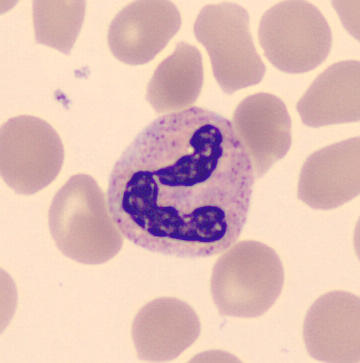

Preparation: Peripheral blood smear; cell of interest centered in the field. {"cell_type": "polymorphonuclear neutrophil", "lineage": "myeloid"}